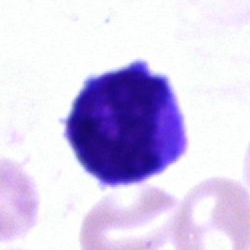
Q: What is the morphological classification of this cell?
A: Blast cell.